Bone marrow aspirate smear.
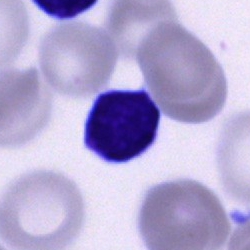 Specimen: bone marrow smear.
Cell type: lymphocyte.